Bone marrow smear
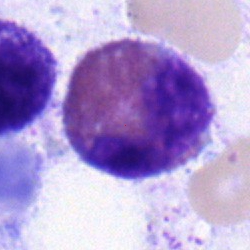 Impression → eosinophil.